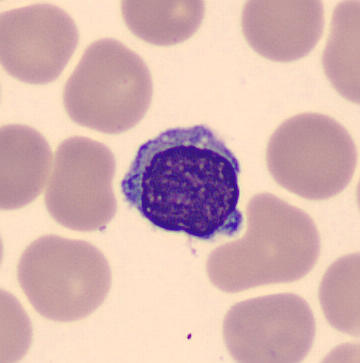 Q: What is the morphological classification of this cell?
A: It is a lymphocyte. Image size 360×363. Peripheral blood film.